250×250. Bone marrow aspirate smear — 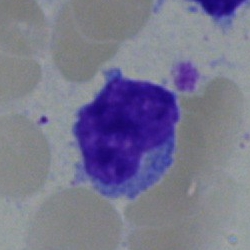

Morphology — lymphocyte.